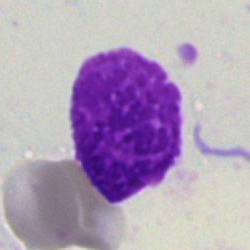

Cell = artefact.